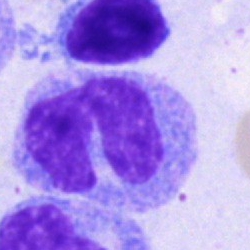
Specimen: bone marrow aspirate smear.
Cell: monocyte.
Lineage: myeloid.